Bone marrow aspirate smear. May-Grünwald-Giemsa/Pappenheim stain. Single-cell crop — 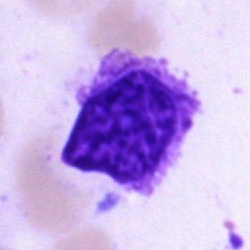
{"cell_type": "artifact"}